May-Grünwald-Giemsa stain; bone marrow smear
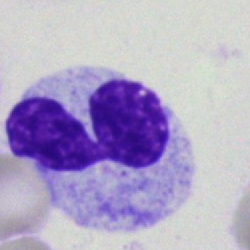
Morphological class = neutrophil (segmented).